Bone marrow aspirate smear:
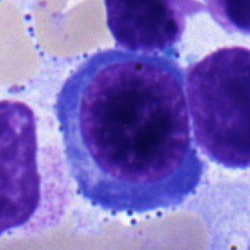The morphological class is nucleated red blood cell.